Bone marrow smear:
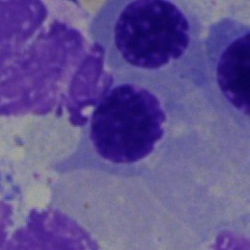Morphology consistent with a nucleated red cell.